Bone marrow smear.
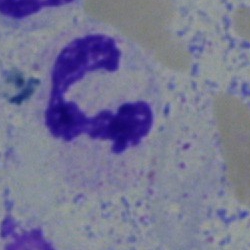 Showing a polymorphonuclear neutrophil.